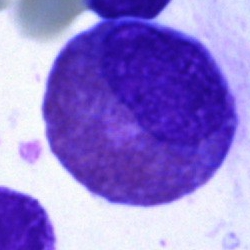 {"cell_type": "eosinophilic granulocyte", "lineage": "myeloid"}